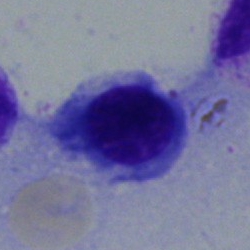
The morphological class is normoblast.